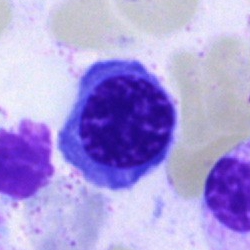
Single-cell crop from a bone marrow smear: normoblast.